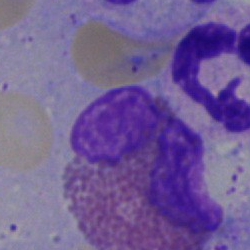 Q: What is the morphological classification of this cell?
A: Eosinophil.